Bone marrow smear — 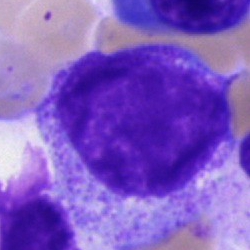Morphology consistent with a promyelocyte.